Brightfield, 40× oil-immersion objective · single-cell crop · bone marrow aspirate smear — 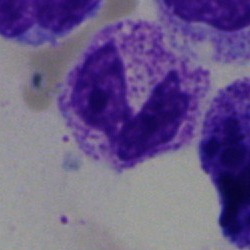
Cell at the center identified as a neutrophil (segmented).